Bone marrow smear.
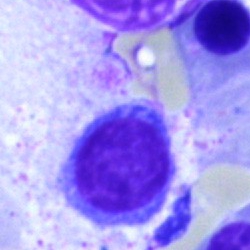Showing a lymphocyte.